Bone marrow aspirate smear
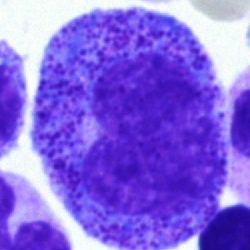
Classification: promyelocyte.